Bone marrow smear. 250×250 px.
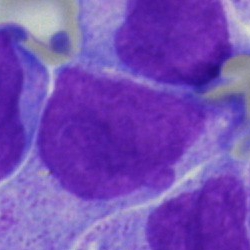 Cell type = blast.